Bone marrow aspirate smear — 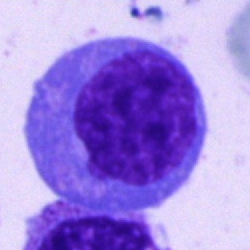 Impression → blast cell.